Bone marrow aspirate smear:
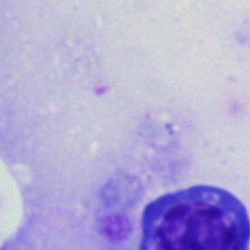

Specimen: bone marrow smear.
Morphological class: artifact.